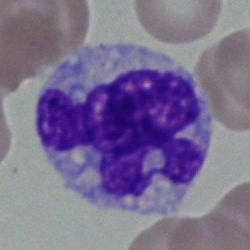 Cell: monocyte.